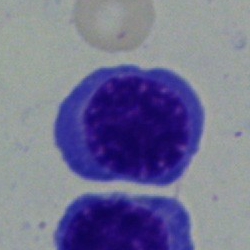Cell type: erythroblast.